MGG-stained · bone marrow smear
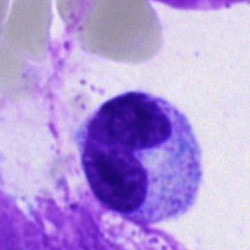Cell type — metamyelocyte.